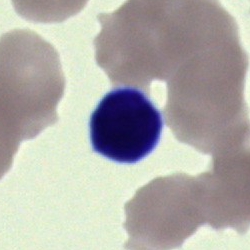 Showing an unidentifiable cell.